Bone marrow aspirate smear — 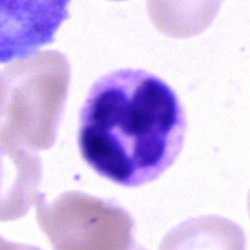 Cell at the center identified as a segmented neutrophil.